Bone marrow smear.
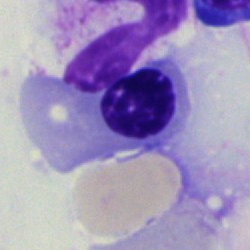 Erythroblast.